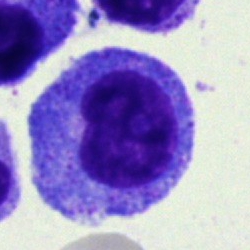 Specimen: bone marrow smear.
Cell: promyelocyte.